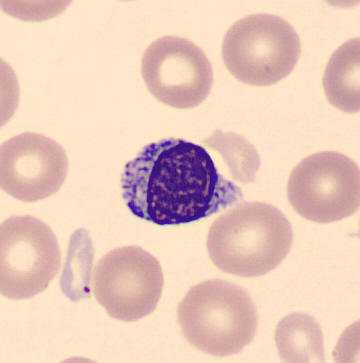The cell shown is an erythroblast.
Cell of interest centered in the field · 360×363 · peripheral blood smear.